Bone marrow aspirate smear
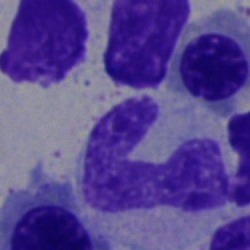
Morphology consistent with a band-form neutrophil.